Bone marrow aspirate smear:
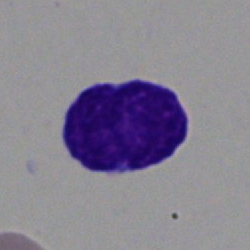 Specimen: bone marrow aspirate smear.
Classification: blast cell.